Bone marrow aspirate smear:
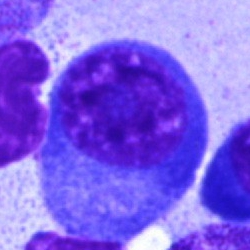 Showing a plasma cell.